Bone marrow aspirate smear: 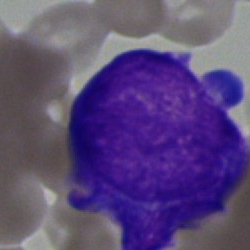Blast.